Bone marrow smear: 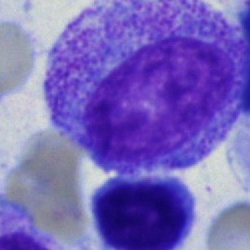Specimen: bone marrow aspirate smear.
Classification: progranulocyte.
Lineage: myeloid.